Bone marrow aspirate smear.
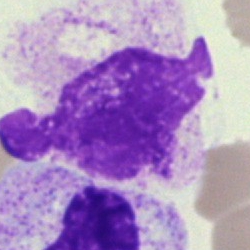Impression — artefact.